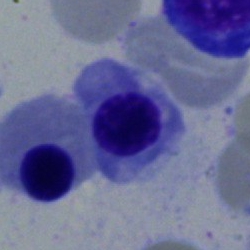

Q: Identify the cell.
A: It is a normoblast.